Bone marrow smear
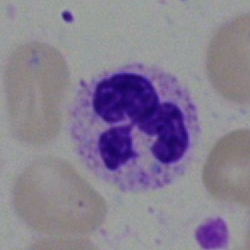
The cell shown is a segmented neutrophil.